Bone marrow smear · 250×250 px.
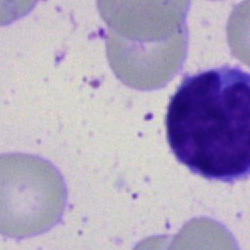
Morphology consistent with an artifact.